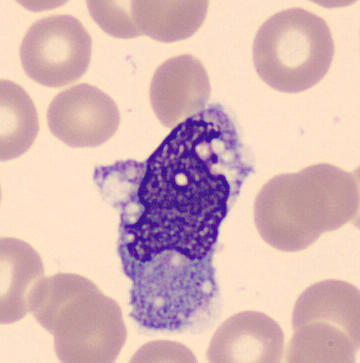

Q: What is this?
A: A monocyte.